Peripheral blood smear
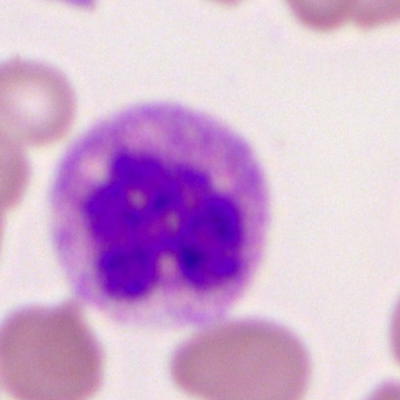
Cell type = polymorphonuclear neutrophil.